Cropped around one cell. May-Grünwald-Giemsa/Pappenheim stain. Bone marrow aspirate smear: 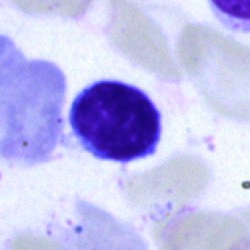

{"cell_type": "lymphocyte"}